Bone marrow aspirate smear
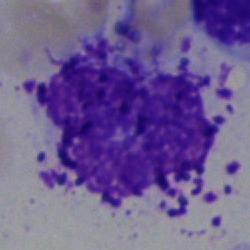

Cell at the center identified as an artifact.